Peripheral blood smear:
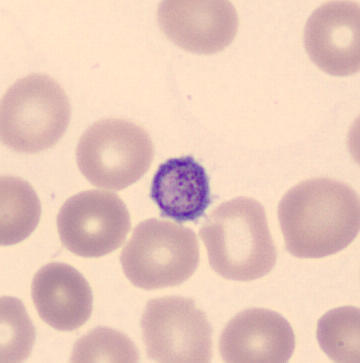

This is a thrombocyte.